Cell of interest centered in the field. Bone marrow aspirate smear
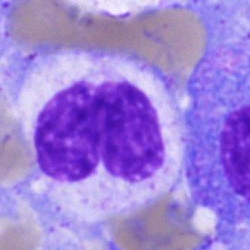

Cell at the center identified as a polymorphonuclear neutrophil.